Bone marrow smear:
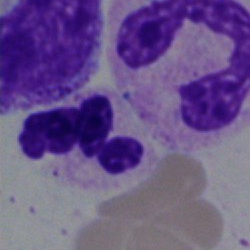A neutrophil (segmented).